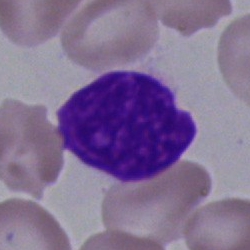 Bone marrow aspirate smear, cell at the center — artifact.